Bone marrow smear
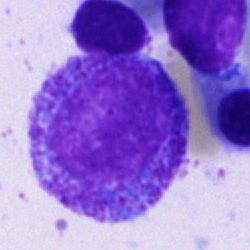 Impression — promyelocyte.